MGG-stained. Bone marrow aspirate smear: 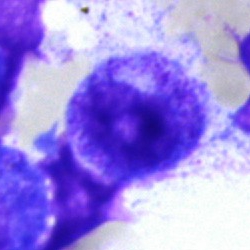Morphology → myelocyte.